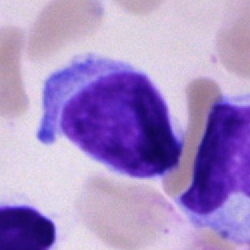
Q: What is shown here?
A: This is a lymphocyte.